Bone marrow smear — 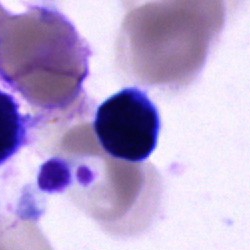The classification is unidentifiable cell.